Brightfield microscopy, 40× oil immersion · May-Grünwald-Giemsa/Pappenheim stain · bone marrow smear: 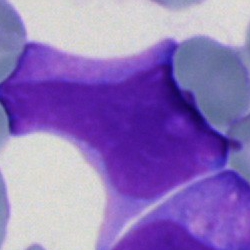Showing a blast cell.